Bone marrow aspirate smear; May-Grünwald-Giemsa stain; image size 250×250:
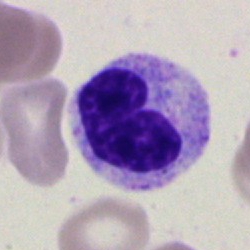 Impression — metamyelocyte.